Bone marrow smear:
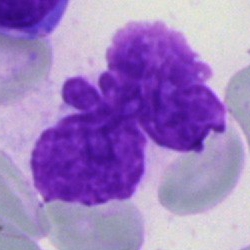Q: What is shown here?
A: It is an artefact.